Bone marrow aspirate smear.
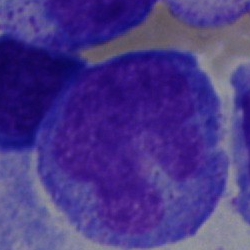Morphological class — monocyte.